Peripheral blood film; cropped around one cell; 100× objective, oil immersion:
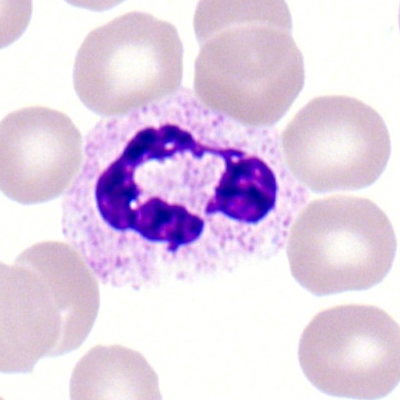Q: What type of cell is this?
A: Polymorphonuclear neutrophil.